Bone marrow aspirate smear:
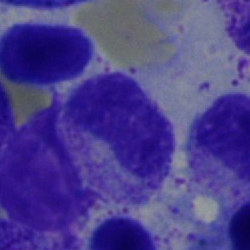

Cell at the center identified as a metamyelocyte.